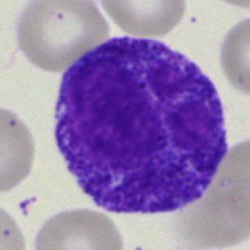Specimen: bone marrow smear.
Cell: progranulocyte.